Bone marrow smear:
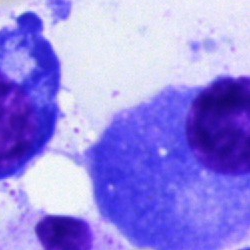 Specimen: bone marrow aspirate smear.
Morphological class: plasma cell.
Lineage: lymphoid.